Bone marrow aspirate smear:
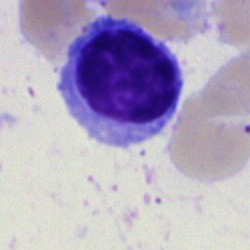

A lymphocyte.